Cell of interest centered in the field · bone marrow smear
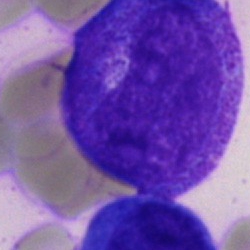
Q: What cell is this?
A: It is a metamyelocyte.